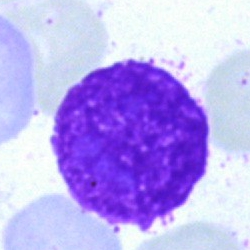Morphological class — artifact.